Bone marrow aspirate smear — 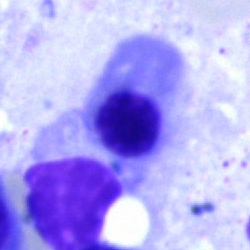
Cell at the center identified as an erythroblast.